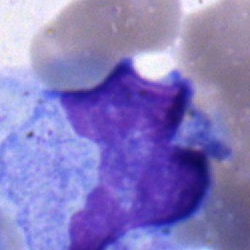
A monocyte on a bone marrow smear.